Peripheral blood film.
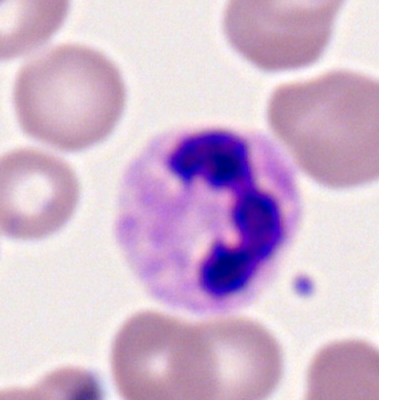
Q: Identify the cell.
A: This is a segmented neutrophil.